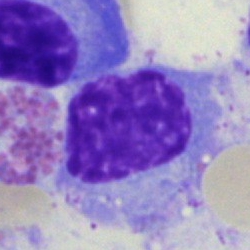
The cell shown is a plasmacyte.